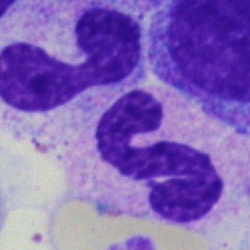

Morphology consistent with a neutrophil (segmented).